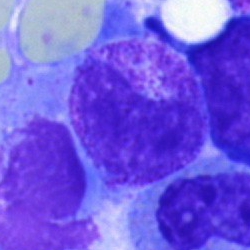Impression → band-form neutrophil.